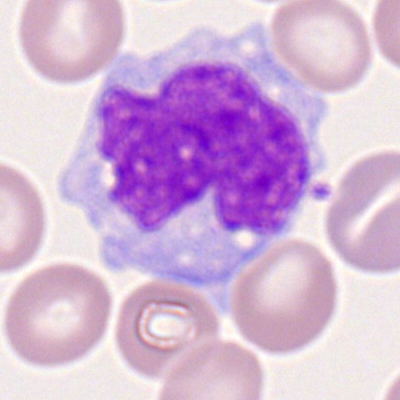 Q: What is shown here?
A: A monocyte.